Bone marrow smear; cropped around one cell; 250×250.
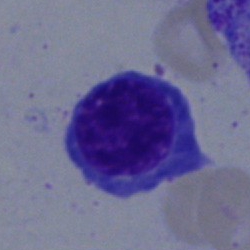 Nucleated red cell.